Bone marrow aspirate smear · 250×250 — 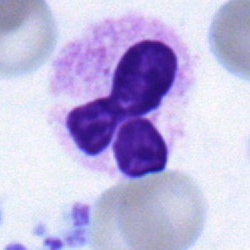 Showing a segmented neutrophil.